Brightfield, 40× oil-immersion objective · 250 by 250 pixels · bone marrow smear — 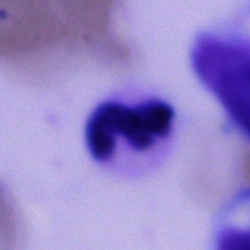

Morphology — segmented neutrophil.